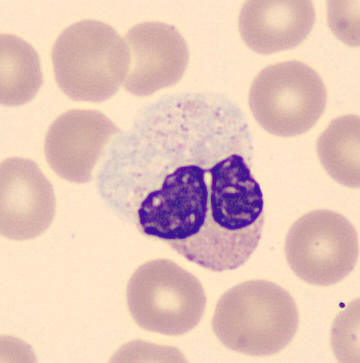

Q: Which cell type is shown here?
A: A polymorphonuclear neutrophil.

Preparation: Peripheral blood film.